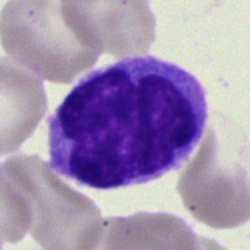
{"cell_type": "lymphocyte"}